Bone marrow aspirate smear · field centered on one cell:
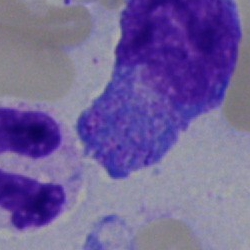Morphology consistent with a progranulocyte.